Bone marrow smear.
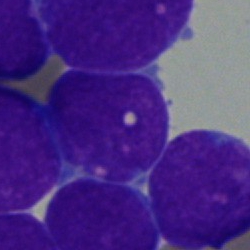Impression → blast.